Bone marrow smear · single-cell crop
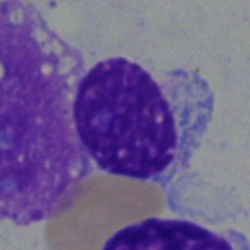

Morphological class = artefact.